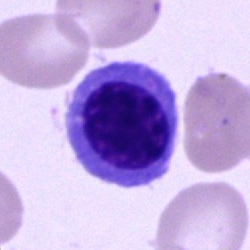

This is an erythroblast.